Peripheral blood smear.
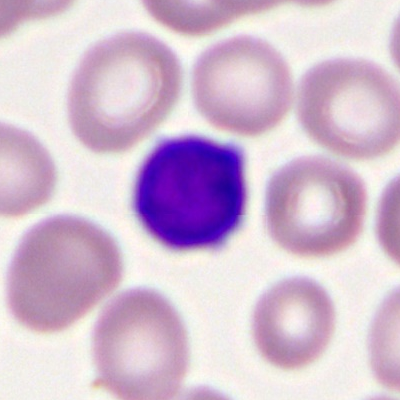
Q: Identify the cell.
A: Typical lymphocyte.